CellaVision DM96 · peripheral blood smear — 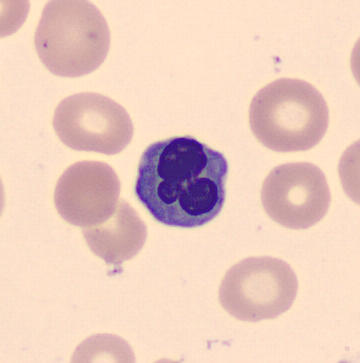 A normoblast.